Pappenheim-stained. Bone marrow smear — 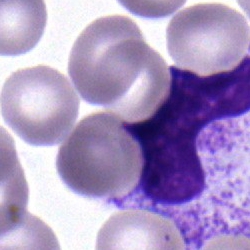Showing a stab cell.